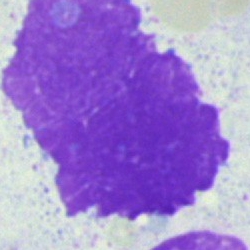 Morphology → artifact.